Field centered on one cell; bone marrow smear; May-Grünwald-Giemsa stain.
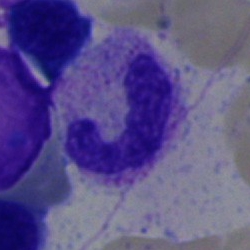
Q: Which cell type is shown here?
A: This is a stab cell.